Bone marrow smear
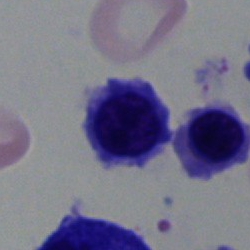
Showing a normoblast.